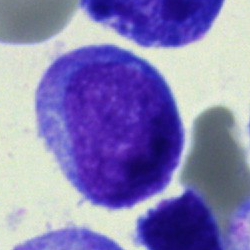Q: Which cell type is shown here?
A: A blast.